100× oil immersion, 14.14 px/µm. Peripheral blood smear
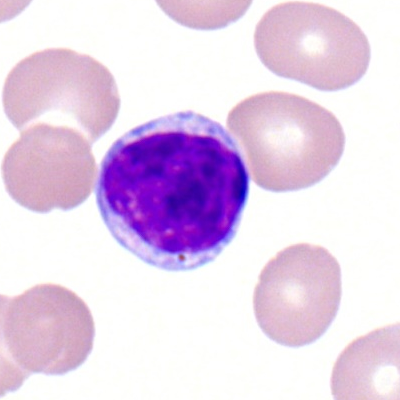
Cell at the center identified as a lymphocyte.